Peripheral blood film · cell of interest centered in the field.
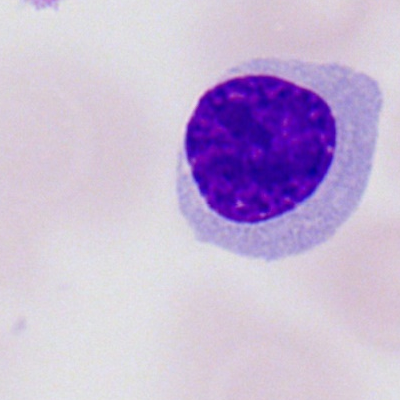

{"cell_type": "typical lymphocyte", "lineage": "lymphoid"}